MGG-stained; bone marrow aspirate smear; single-cell crop
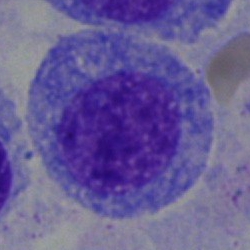
Cell at the center identified as a promyelocyte.